Peripheral blood smear. Cell of interest centered in the field:
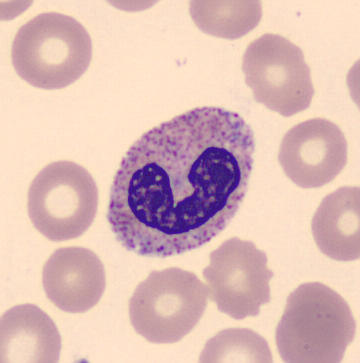

Impression — band neutrophil.